Bone marrow aspirate smear — 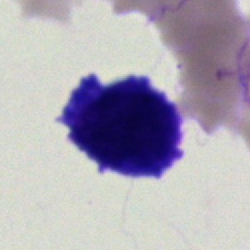

Q: What is shown here?
A: Artifact.